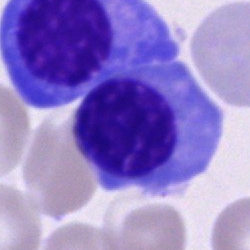
Cell: normoblast.